Single-cell crop. Bone marrow smear: 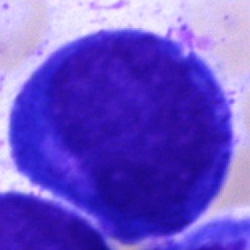

Cell type = promyelocyte.